Bone marrow aspirate smear: 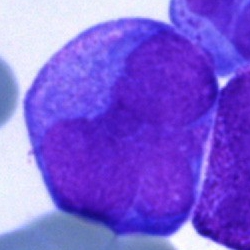

Q: What is the morphological classification of this cell?
A: It is a blast.